Bone marrow aspirate smear — 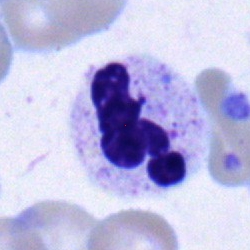

Specimen: bone marrow smear.
Cell: lymphocyte.
Lineage: lymphoid.